Peripheral blood film:
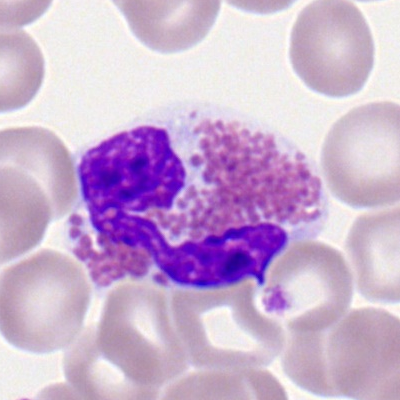 The classification is eosinophilic granulocyte.